Bone marrow aspirate smear — 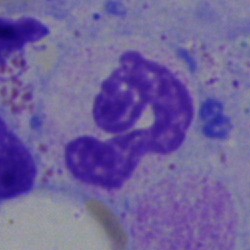

A neutrophil (segmented).